Bone marrow smear; 250 by 250 pixels: 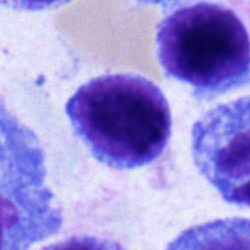

This is a lymphocyte.